Bone marrow smear · cropped around one cell · Pappenheim-stained: 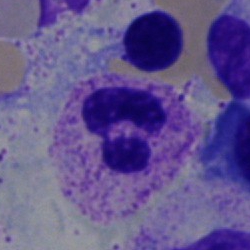
Showing a segmented neutrophil.